Bone marrow aspirate smear:
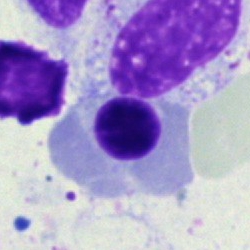 Specimen: bone marrow smear.
Morphological class: erythroblast.